Pappenheim-stained. 40× oil immersion. Bone marrow aspirate smear
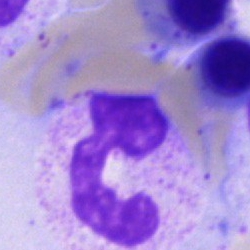 The cell shown is a segmented neutrophil.